Bone marrow aspirate smear. Field centered on one cell
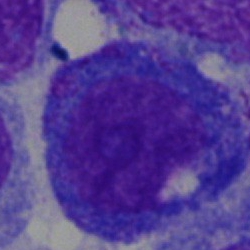 Q: What type of cell is this?
A: A promyelocyte.